Bone marrow aspirate smear · cropped around one cell:
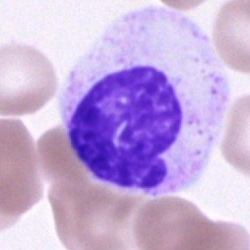

Specimen: bone marrow aspirate smear.
Cell: neutrophil (band).
Lineage: myeloid.